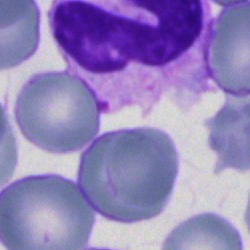 Morphology consistent with a neutrophil (segmented).